Bone marrow aspirate smear. MGG-stained.
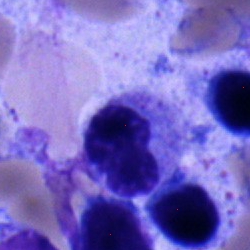

This is a monocyte.